Single-cell crop · bone marrow smear
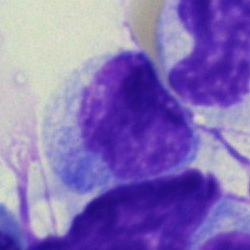Classification = monocyte.